40× objective, oil immersion. Bone marrow aspirate smear — 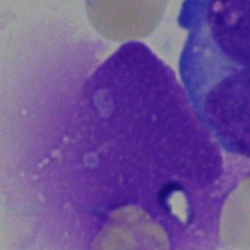 Classification: artifact.